Bone marrow smear:
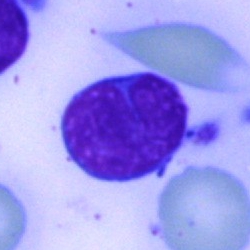 A lymphocyte.